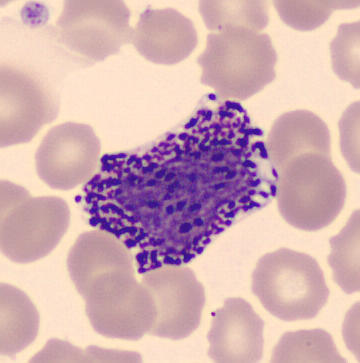 Image: Peripheral blood film.
Cell type: basophil.